Peripheral blood film. Romanowsky stain.
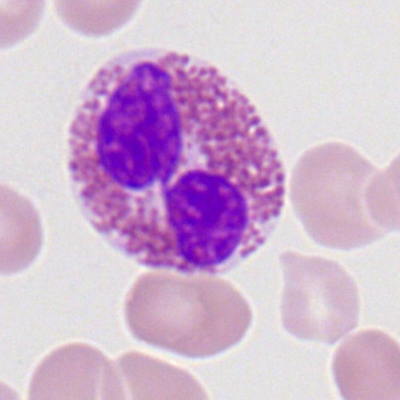
An eosinophilic granulocyte.